Bone marrow smear: 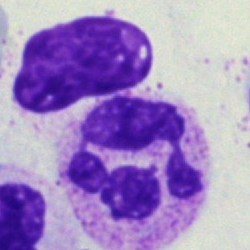 Cell at the center identified as a neutrophil (segmented).